Bone marrow smear:
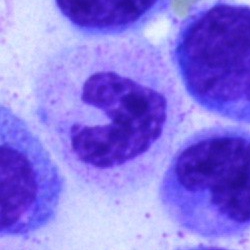

The cell shown is a segmented neutrophil.